Bone marrow smear.
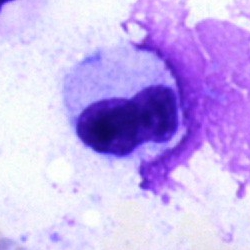Classification: stab cell.